Bone marrow smear. Brightfield microscopy, 40× oil immersion
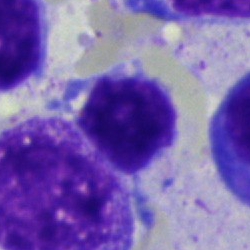
Morphological class — lymphocyte.